Bone marrow aspirate smear. 40× objective, oil immersion.
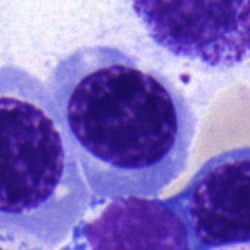 Nucleated red blood cell.